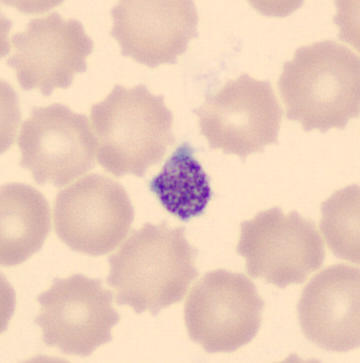

Image: Peripheral blood film; image size 360×363; MGG-stained.

Cell type = thrombocyte.